Bone marrow aspirate smear — 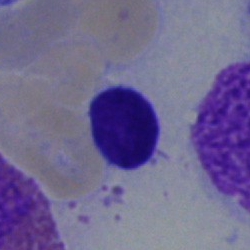

Cell type: lymphocyte.